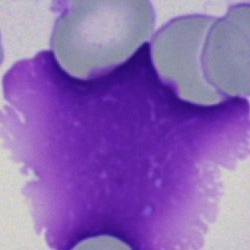 Cell type = artefact.